Bone marrow aspirate smear: 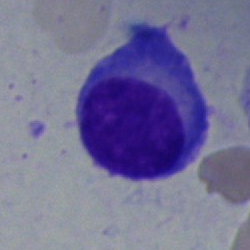 Classification — plasmacyte.